Bone marrow aspirate smear: 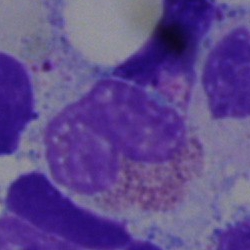 The classification is eosinophilic granulocyte.